May-Grünwald-Giemsa/Pappenheim stain · brightfield microscopy, 40× oil immersion · bone marrow smear:
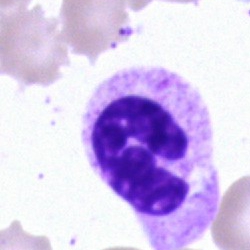

Specimen: bone marrow aspirate smear.
Classification: polymorphonuclear neutrophil.
Lineage: myeloid.